Bone marrow aspirate smear — 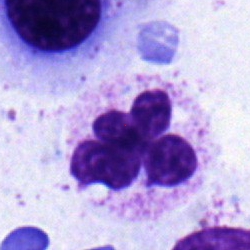 The classification is polymorphonuclear neutrophil.